250×250 · 40× oil immersion · bone marrow smear:
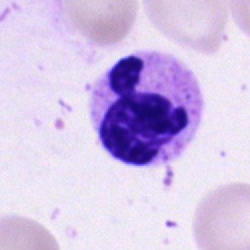
Specimen: bone marrow smear.
Morphological class: segmented neutrophil.